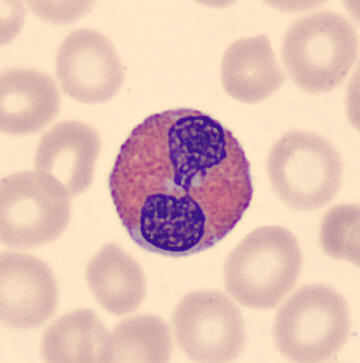
Q: What is shown here?
A: Eosinophilic granulocyte.